Bone marrow aspirate smear; 250×250; May-Grünwald-Giemsa/Pappenheim stain:
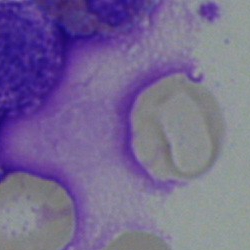

Morphological class = artifact.